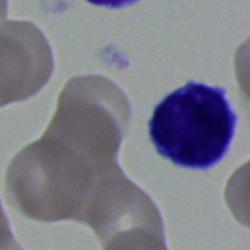
Bone marrow aspirate smear, cell at the center — lymphocyte.